Single-cell crop · 250 by 250 pixels · bone marrow aspirate smear:
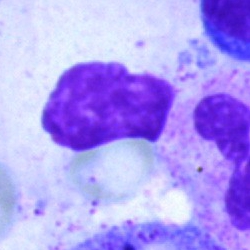
Artifact.